Bone marrow aspirate smear; Pappenheim-stained
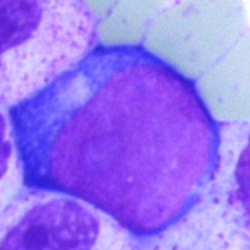
{"cell_type": "nucleated red blood cell", "lineage": "erythroid"}